Single-cell crop · 400×400 · peripheral blood film.
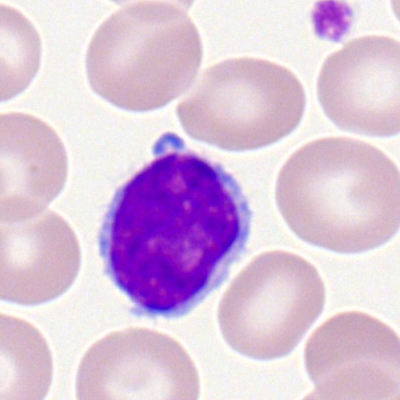Morphology — lymphocyte.